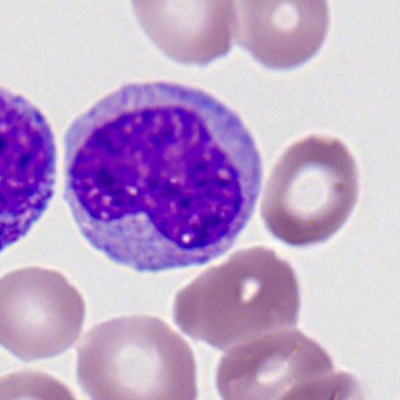This is a monocyte.